Bone marrow smear — 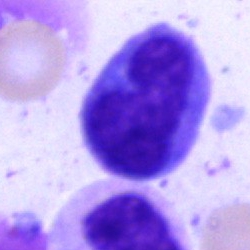

Morphology consistent with a monocyte.